Bone marrow aspirate smear · 250×250.
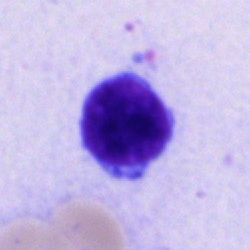
Morphological class: lymphocyte.